Peripheral blood film — 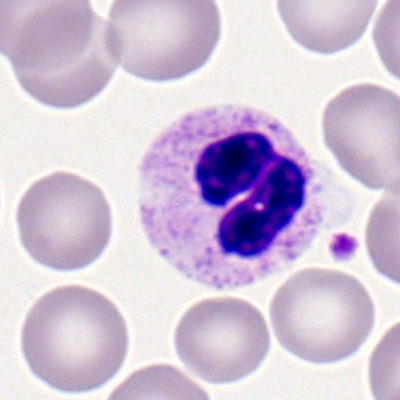
Q: What cell is this?
A: This is a polymorphonuclear neutrophil.